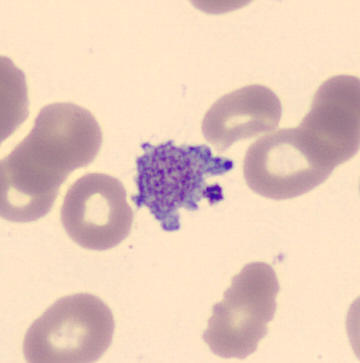
Peripheral blood film. Identified as a platelet (thrombocyte).